40× objective, oil immersion · bone marrow smear
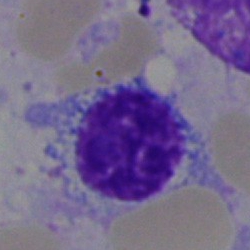

Cell at the center identified as a lymphocyte.